Bone marrow aspirate smear:
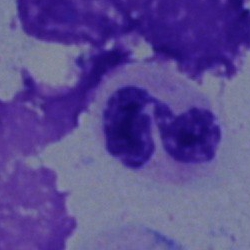 Cell = neutrophil (segmented).